Bone marrow aspirate smear:
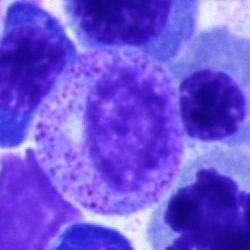 Impression — myelocyte.